Peripheral blood smear. Romanowsky-stained. 100× oil immersion, 14.14 px/µm: 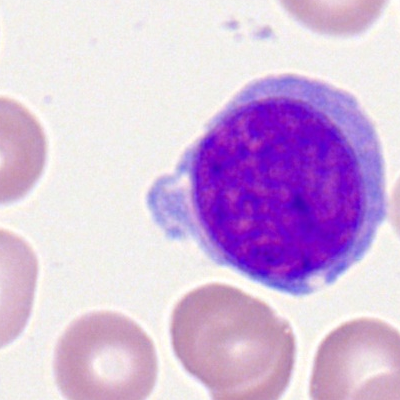 Morphological class: myeloid blast.